Bone marrow aspirate smear. Brightfield, 40× oil-immersion objective. Single-cell crop:
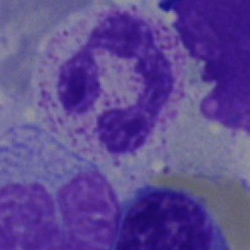The cell shown is a neutrophil (segmented).